250×250 px · bone marrow aspirate smear: 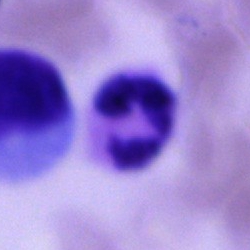A segmented neutrophil.